Bone marrow smear
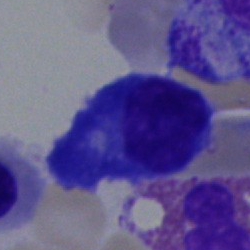
Morphology — plasmacyte.